Bone marrow smear · brightfield microscopy, 40× oil immersion — 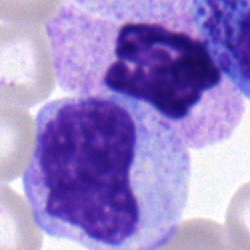Showing a polymorphonuclear neutrophil.